40× objective, oil immersion; MGG-stained; bone marrow aspirate smear.
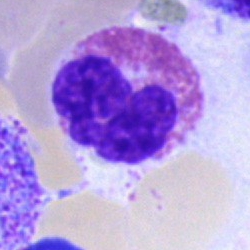

{"cell_type": "eosinophil", "lineage": "myeloid"}